250×250 px. Bone marrow smear. May-Grünwald-Giemsa stain
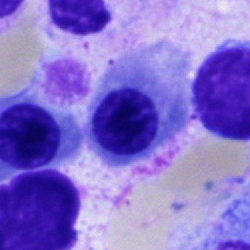 Q: What is the morphological classification of this cell?
A: This is a normoblast.